Single-cell crop · peripheral blood film
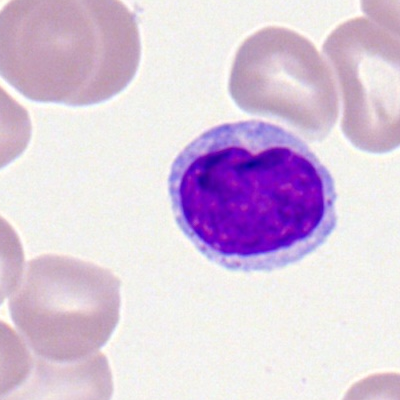Impression → typical lymphocyte.